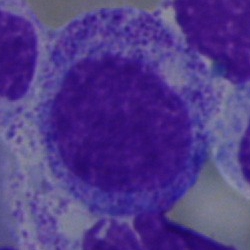Showing a promyelocyte.